Bone marrow smear · cell of interest centered in the field · Pappenheim-stained.
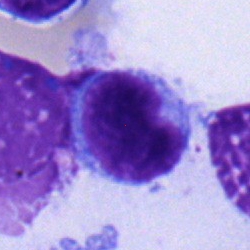 Lymphocyte.